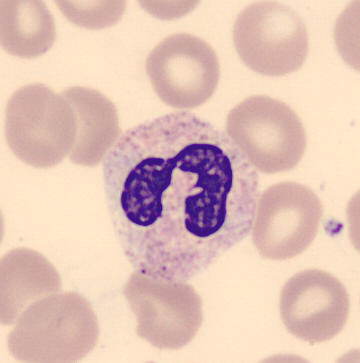 Preparation: CellaVision DM96 digital cell image.

Specimen: peripheral blood smear.
Cell type: segmented neutrophil.
Lineage: myeloid.